Bone marrow aspirate smear. 40× oil immersion. Image size 250×250
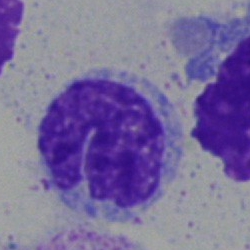Cell: monocyte.